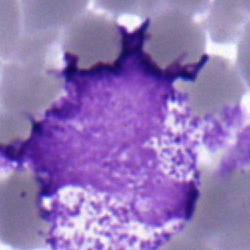 Morphology consistent with a myelocyte.